Bone marrow smear:
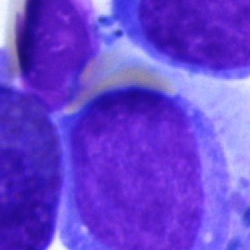
The cell type is blast.